250×250 px. Bone marrow smear — 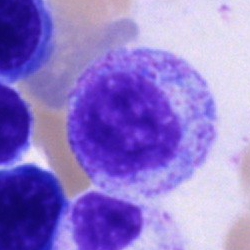 Showing a myelocyte.